Bone marrow smear: 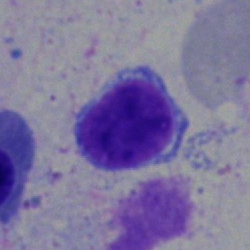
Q: What is shown here?
A: Lymphocyte.